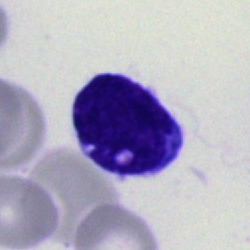

Cell = blast cell.